Bone marrow aspirate smear.
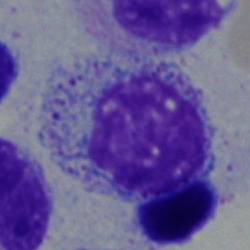
Morphology → myelocyte.